Bone marrow smear.
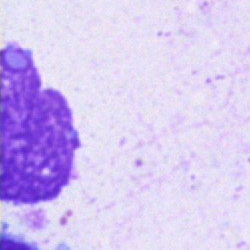
An artefact.